Single-cell crop; bone marrow aspirate smear
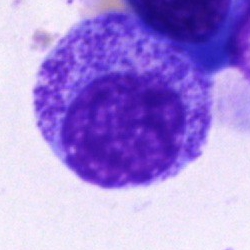
Promyelocyte.